Bone marrow smear. Field centered on one cell. 250×250 px: 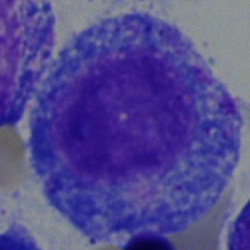 Cell at the center identified as a promyelocyte.